Bone marrow aspirate smear; 250 by 250 pixels; May-Grünwald-Giemsa/Pappenheim stain: 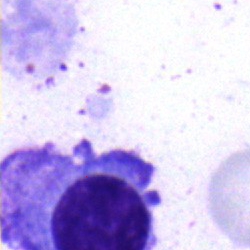

Classification = plasmacyte.